Peripheral blood smear: 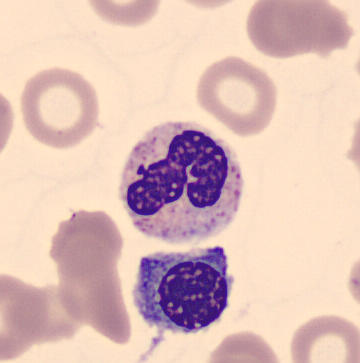Morphology — stab cell.